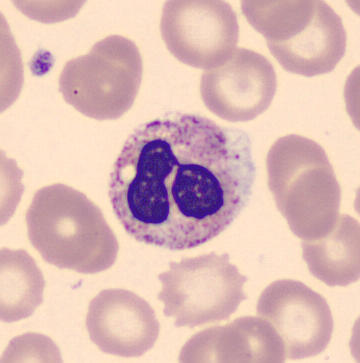A neutrophil (segmented) on a peripheral blood smear.